Bone marrow smear. MGG-stained — 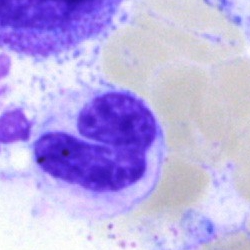Cell: neutrophil (band).